May-Grünwald-Giemsa/Pappenheim stain. Bone marrow smear. Image size 250×250 — 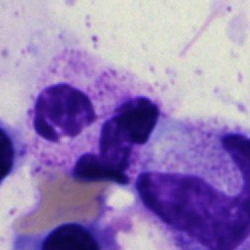
The cell shown is a neutrophil (segmented).